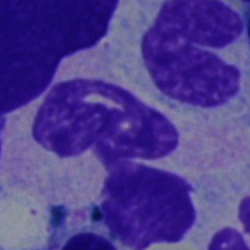
The morphological class is neutrophil (segmented).